Brightfield microscopy, 40× oil immersion. Bone marrow aspirate smear.
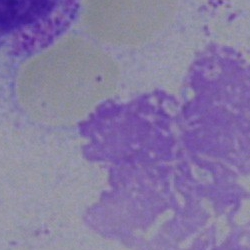

Morphology consistent with an artefact.